Bone marrow aspirate smear; cropped around one cell.
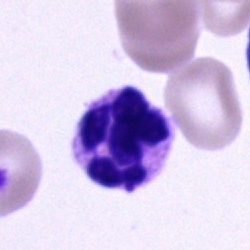 Showing a segmented neutrophil.